Peripheral blood film; field centered on one cell.
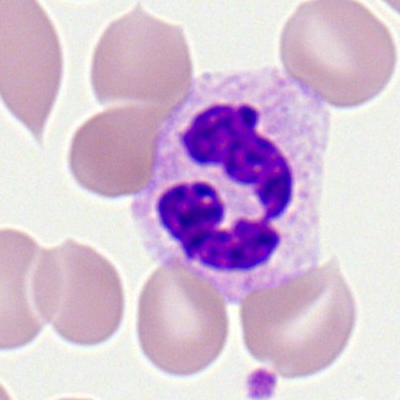
Cell at the center identified as a polymorphonuclear neutrophil.